Bone marrow aspirate smear:
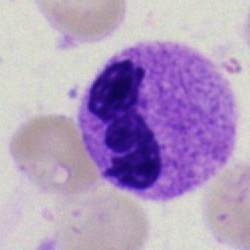Morphology consistent with a polymorphonuclear neutrophil.